Bone marrow aspirate smear; May-Grünwald-Giemsa stain
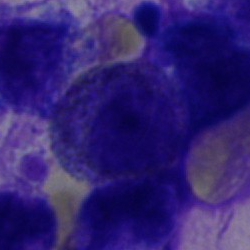

Artifact.